Bone marrow aspirate smear:
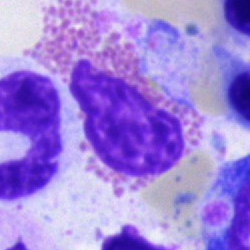Morphology consistent with an eosinophilic granulocyte.